Bone marrow smear
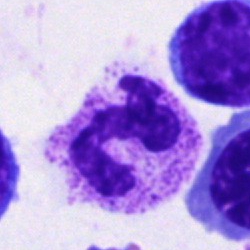Q: What type of cell is this?
A: It is a polymorphonuclear neutrophil.